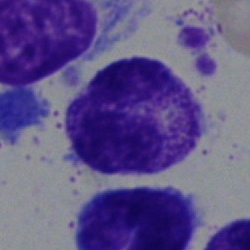 Cell at the center identified as a neutrophil (segmented).